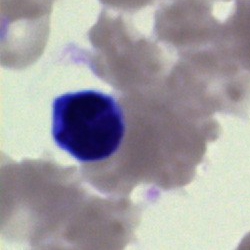 Classification = artefact.